Bone marrow smear. 40× objective, oil immersion.
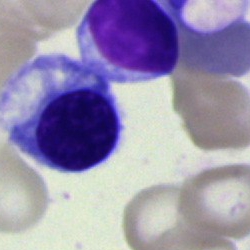

Morphology consistent with a normoblast.